Bone marrow aspirate smear; single-cell crop; brightfield microscopy, 40× oil immersion: 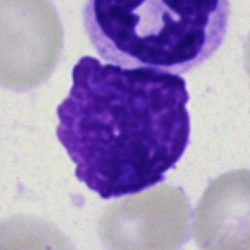
Q: What is shown here?
A: This is an artefact.